Bone marrow aspirate smear.
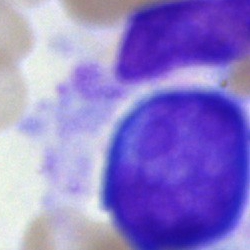The classification is blast.